360×363 px · peripheral blood film · May Grünwald-Giemsa stain.
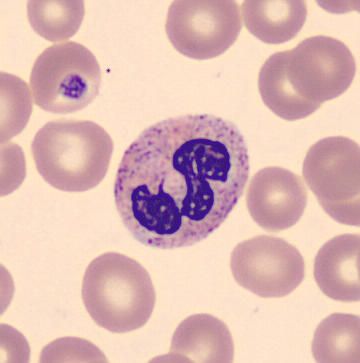Morphology consistent with a neutrophil (segmented).